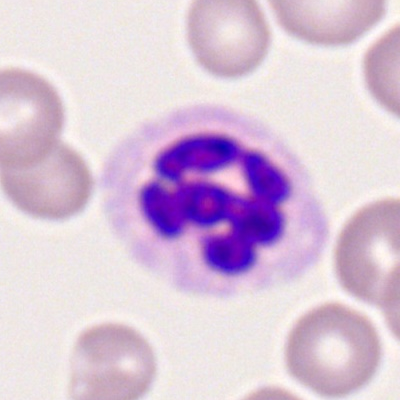
Q: What type of cell is this?
A: It is a segmented neutrophil.